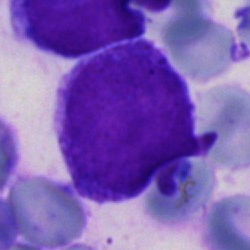This is a blast.